Bone marrow aspirate smear:
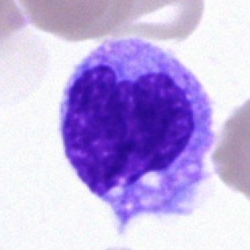Monocyte.